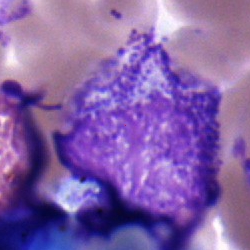 A myelocyte on a bone marrow smear.